Bone marrow aspirate smear. 40× objective, oil immersion
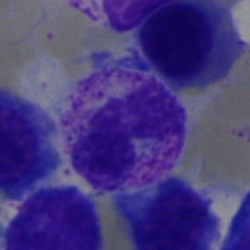 Impression → polymorphonuclear neutrophil.